250×250. Bone marrow smear. 40× oil immersion
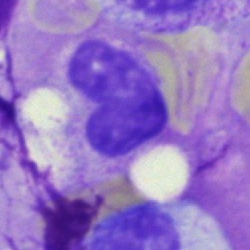 Cell type — band neutrophil.